Brightfield, 40× oil-immersion objective. Bone marrow aspirate smear — 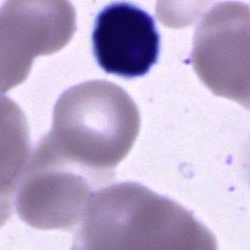

This is an unidentifiable cell.